Peripheral blood film · single-cell crop: 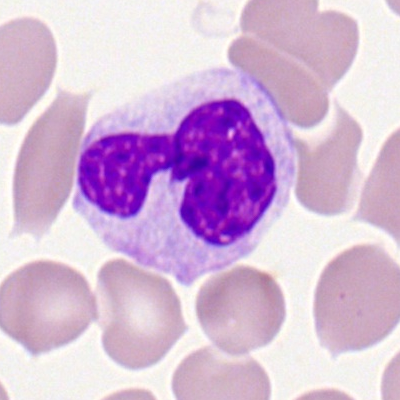
Cell: monocyte.